Bone marrow aspirate smear
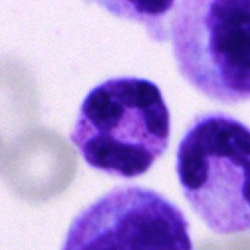 Neutrophil (segmented).